Bone marrow smear.
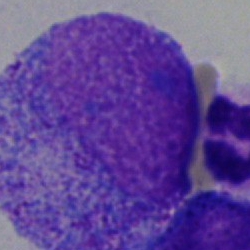
Promyelocyte.